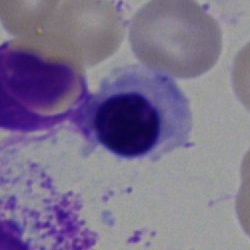
The cell shown is an erythroblast.